Bone marrow aspirate smear: 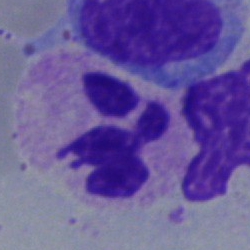Q: Identify the cell.
A: It is a polymorphonuclear neutrophil.